Bone marrow smear · cell of interest centered in the field · image size 250×250 — 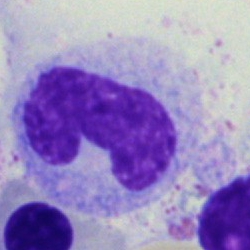

Cell at the center identified as a monocyte.